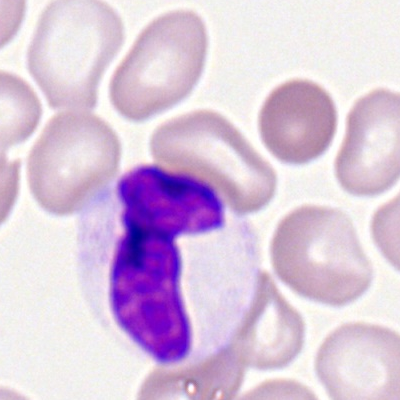

Specimen: peripheral blood smear.
Morphological class: neutrophil (segmented).
Lineage: myeloid.